Bone marrow smear · 250 by 250 pixels: 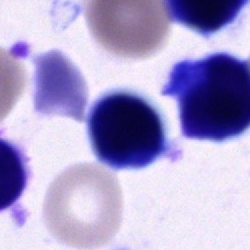 An unidentifiable cell.